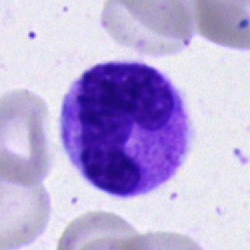 Specimen: bone marrow aspirate smear.
Cell: neutrophil (band).
Lineage: myeloid.